40× objective, oil immersion. Bone marrow aspirate smear.
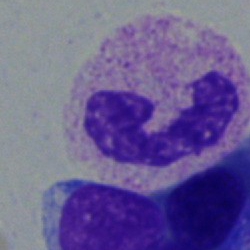
{"cell_type": "band-form neutrophil", "lineage": "myeloid"}